Bone marrow smear
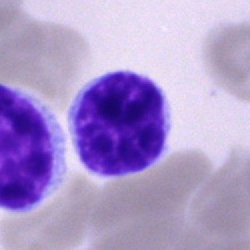
Specimen: bone marrow smear.
Cell: lymphocyte.